Bone marrow smear · May-Grünwald-Giemsa stain · brightfield, 40× oil-immersion objective:
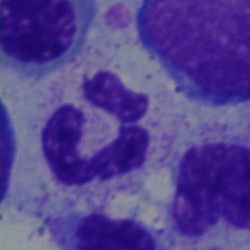 This is a polymorphonuclear neutrophil.